Bone marrow aspirate smear: 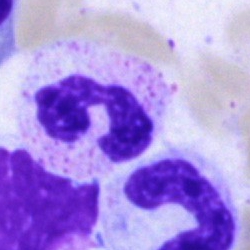 A neutrophil (segmented).